40× objective, oil immersion · bone marrow smear · cell of interest centered in the field — 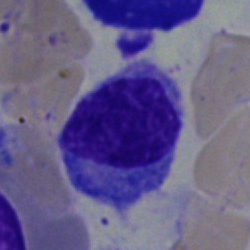

Specimen: bone marrow aspirate smear.
Cell type: lymphocyte.
Lineage: lymphoid.